Bone marrow aspirate smear · cell of interest centered in the field.
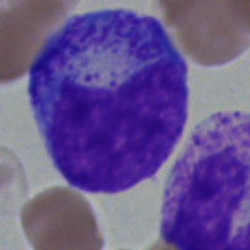
Q: What cell is this?
A: Progranulocyte.